May-Grünwald-Giemsa/Pappenheim stain. Bone marrow smear — 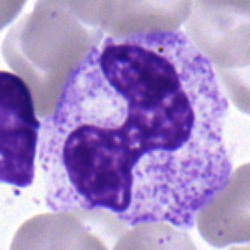
Showing a polymorphonuclear neutrophil.